Bone marrow smear:
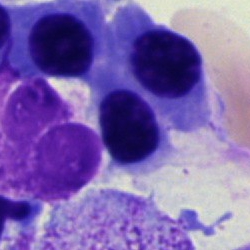

{"cell_type": "erythroblast"}